Brightfield microscopy, 40× oil immersion · cell of interest centered in the field · bone marrow aspirate smear
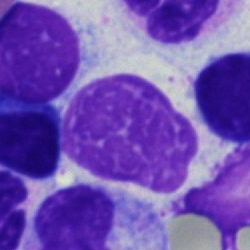

The cell shown is an artefact.